Bone marrow smear; 250×250 — 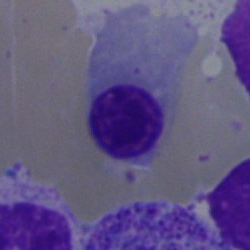

Q: Identify the cell.
A: This is a nucleated red cell.